Bone marrow smear: 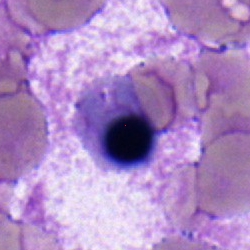
Cell = erythroblast.